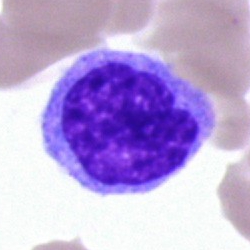Morphological class: monocyte.